Bone marrow aspirate smear. 250 by 250 pixels:
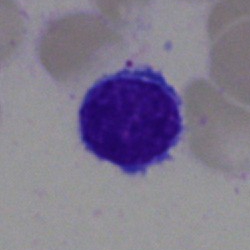Specimen: bone marrow smear.
Classification: lymphocyte.
Lineage: lymphoid.